May-Grünwald-Giemsa stain. Cropped around one cell. Bone marrow aspirate smear
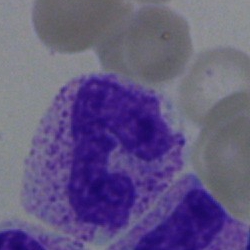

Cell at the center identified as a band neutrophil.